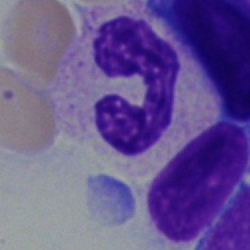
The cell is segmented neutrophil.